250×250 · bone marrow smear — 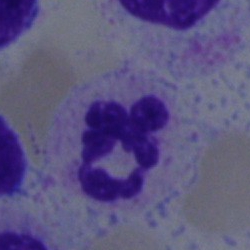 The cell shown is a segmented neutrophil.